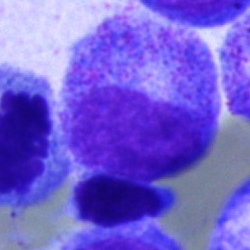

Cell type — promyelocyte.